Field centered on one cell; image size 250×250; bone marrow smear:
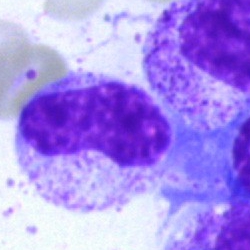
Classification — band-form neutrophil.